Single-cell crop; 40× oil immersion; bone marrow smear — 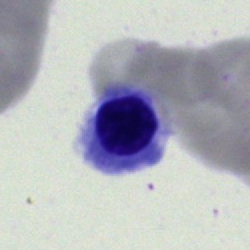 The cell shown is a normoblast.